Bone marrow aspirate smear. Brightfield microscopy, 40× oil immersion: 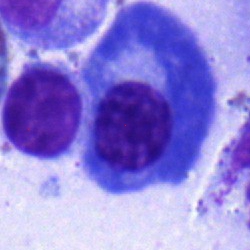 Morphology — plasmacyte.